Bone marrow smear:
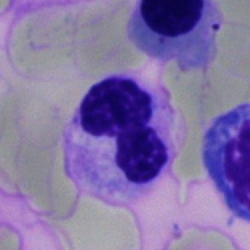
Q: Which cell type is shown here?
A: This is a polymorphonuclear neutrophil.